Bone marrow aspirate smear · brightfield microscopy, 40× oil immersion
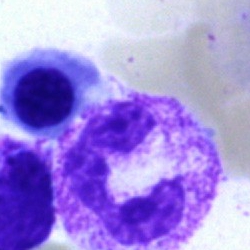Cell at the center identified as a polymorphonuclear neutrophil.